Bone marrow smear — 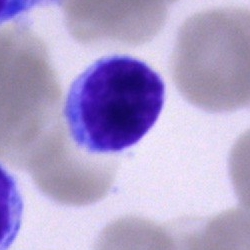
Specimen: bone marrow smear.
Classification: lymphocyte.